Bone marrow smear — 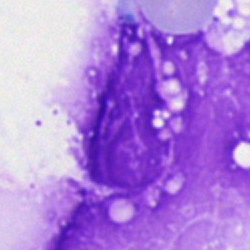

An artefact.